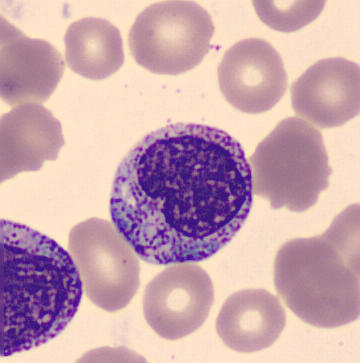 Image: Peripheral blood film. Q: What is this?
A: It is a myelocyte.